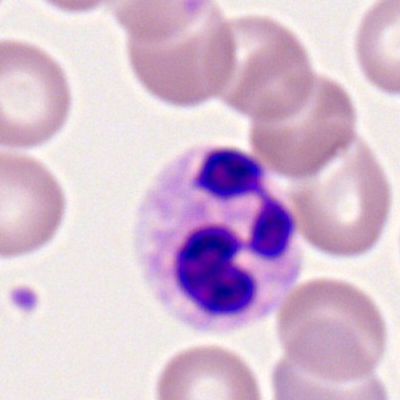

The classification is neutrophil (segmented).